Bone marrow aspirate smear.
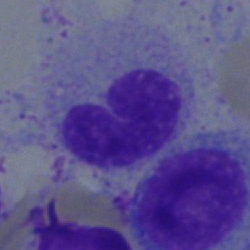
Morphological class = band-form neutrophil.